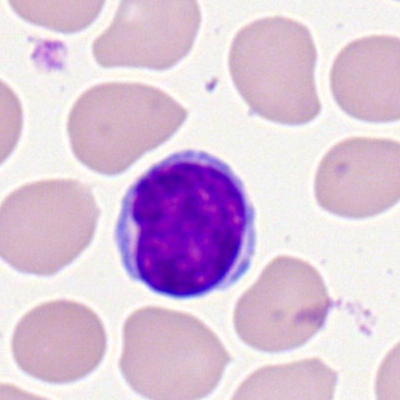Morphological class = lymphocyte.